Peripheral blood smear — 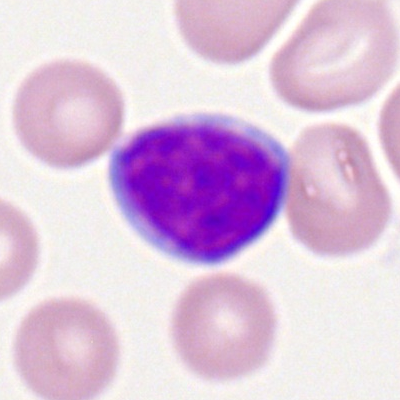

The classification is lymphocyte.